Bone marrow aspirate smear: 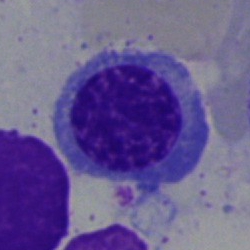

Q: What is shown here?
A: It is a nucleated red blood cell.